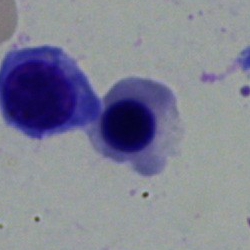

{"cell_type": "erythroblast", "lineage": "erythroid"}